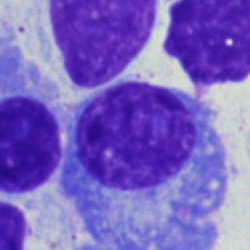 Impression — plasma cell.